Bone marrow smear.
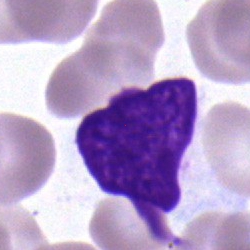
Q: Which cell type is shown here?
A: A lymphocyte.